Peripheral blood film; Romanowsky-type stain; image size 400×400.
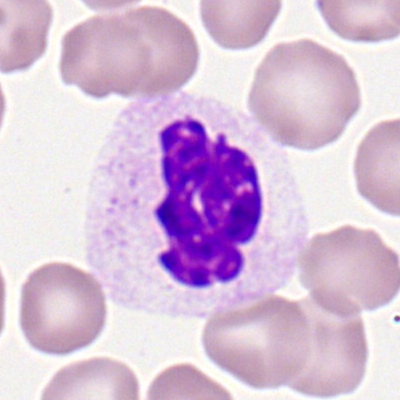 Specimen: peripheral blood smear.
Morphological class: polymorphonuclear neutrophil.
Lineage: myeloid.